Bone marrow aspirate smear · Pappenheim-stained · 250×250 px — 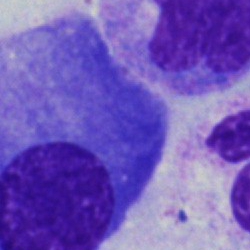 Q: What cell is this?
A: This is a plasmacyte.